Bone marrow aspirate smear; May-Grünwald-Giemsa/Pappenheim stain; brightfield, 40× oil-immersion objective.
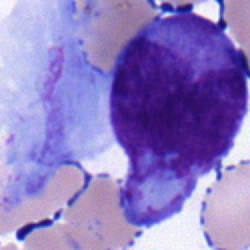

Classification: blast.